Bone marrow smear:
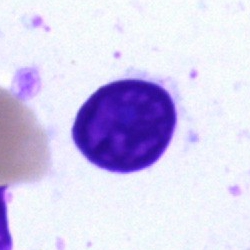
The cell shown is an artifact.